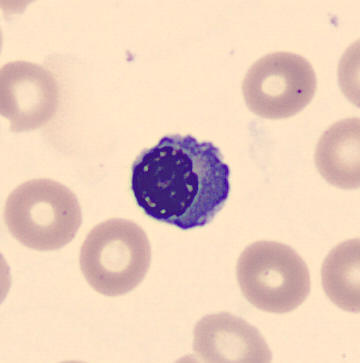
Peripheral blood smear.
The cell is normoblast.